250×250; bone marrow aspirate smear — 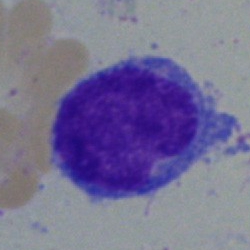

Showing a blast.